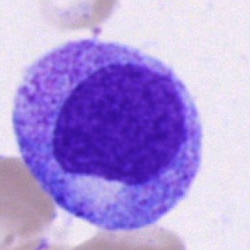

A progranulocyte on a bone marrow smear.